Bone marrow aspirate smear:
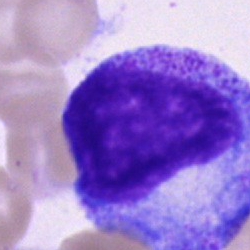 The cell shown is a progranulocyte.